Bone marrow smear.
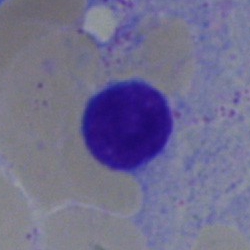

Showing a lymphocyte.